Bone marrow smear
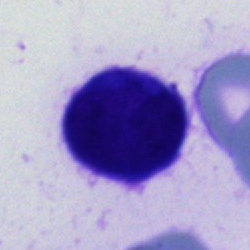An unidentifiable cell.